Bone marrow smear.
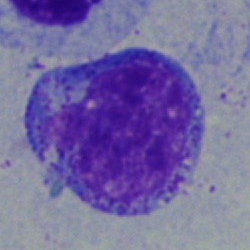

Progranulocyte.